Bone marrow smear; 40× oil immersion — 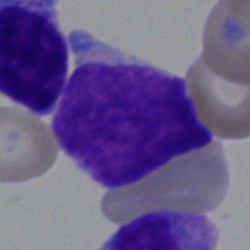
Q: What cell is this?
A: This is a blast.